250 by 250 pixels; bone marrow aspirate smear; May-Grünwald-Giemsa stain
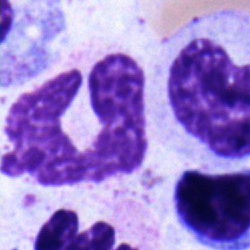

Morphology consistent with a stab cell.